Bone marrow aspirate smear — 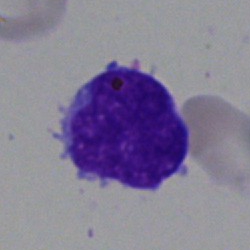The cell type is blast cell.